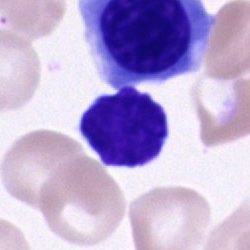Unidentifiable cell.